MGG-stained · bone marrow aspirate smear.
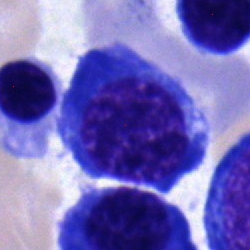Morphology consistent with a normoblast.